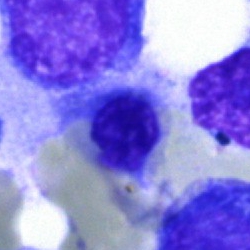Classification: nucleated red cell.